Bone marrow aspirate smear:
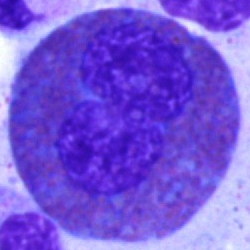 Q: Which cell type is shown here?
A: Eosinophil.